Bone marrow smear
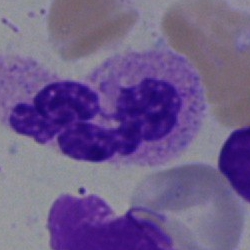Specimen: bone marrow aspirate smear.
Cell type: neutrophil (segmented).